Bone marrow aspirate smear:
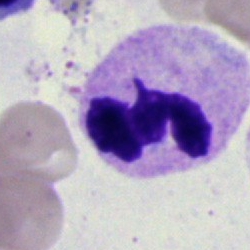 Q: What is shown here?
A: Neutrophil (segmented).